Bone marrow smear.
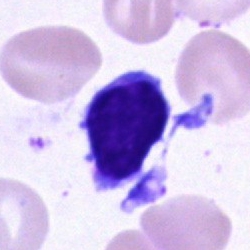

Specimen: bone marrow aspirate smear.
Morphological class: lymphocyte.
Lineage: lymphoid.